Bone marrow aspirate smear
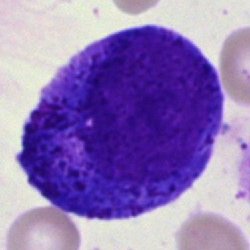Morphology consistent with a promyelocyte.